Peripheral blood film. Field centered on one cell: 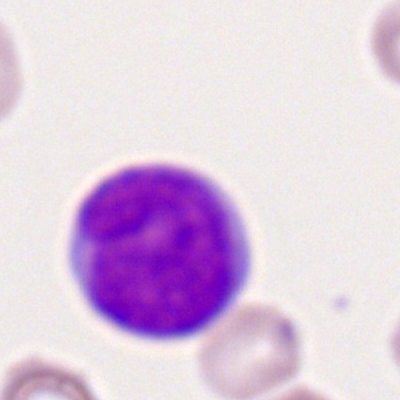

Q: What is shown here?
A: Myeloid blast.